Peripheral blood film — 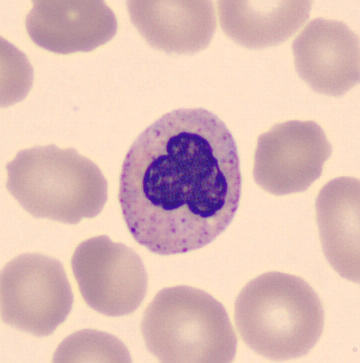Cell — polymorphonuclear neutrophil.